Bone marrow smear: 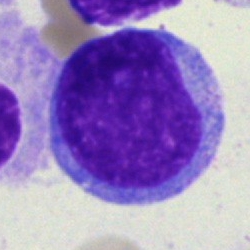

Specimen: bone marrow aspirate smear.
Cell: blast.